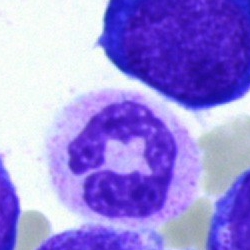Morphological class: neutrophil (segmented).